Bone marrow smear: 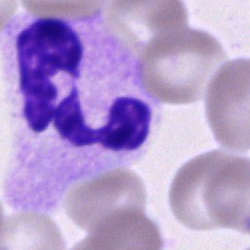

Q: What type of cell is this?
A: This is a neutrophil (segmented).